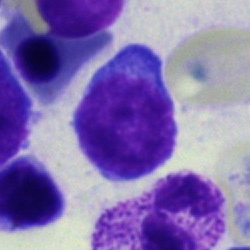

Cell type — lymphocyte.